Bone marrow aspirate smear. MGG-stained. Field centered on one cell.
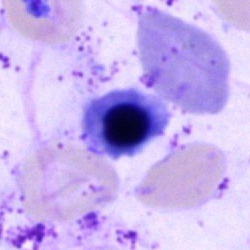
Classification = erythroblast.